Bone marrow aspirate smear
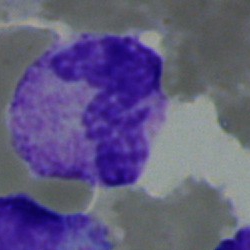 {"cell_type": "segmented neutrophil"}